Bone marrow smear:
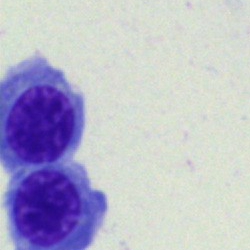

Q: Which cell type is shown here?
A: Normoblast.